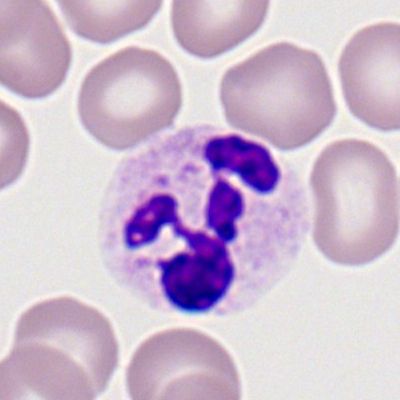 Morphology → neutrophil (segmented).